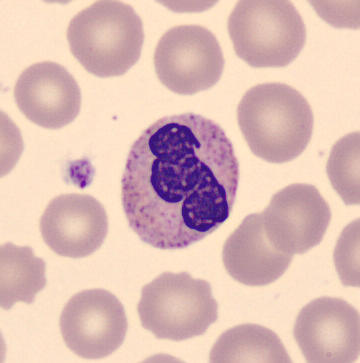 Morphological class: neutrophil (band). Image: Peripheral blood smear.